Bone marrow smear — 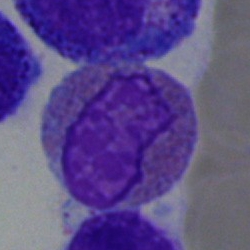
Morphological class — eosinophil.